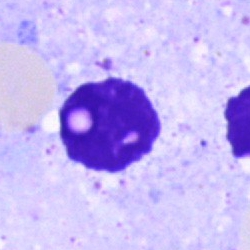 Impression — artifact.